Bone marrow smear:
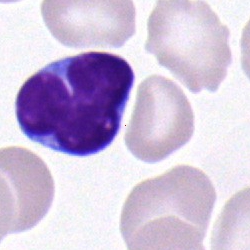{"cell_type": "lymphocyte", "lineage": "lymphoid"}